Bone marrow smear — 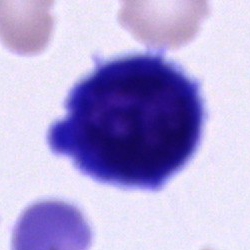

Q: What is the morphological classification of this cell?
A: An unidentifiable cell.